Single-cell crop · brightfield microscopy, 40× oil immersion · bone marrow smear.
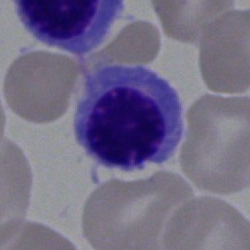 {"cell_type": "erythroblast", "lineage": "erythroid"}